250 by 250 pixels · brightfield, 40× oil-immersion objective · bone marrow smear — 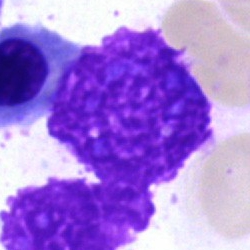

Classification — artefact.